Peripheral blood film — 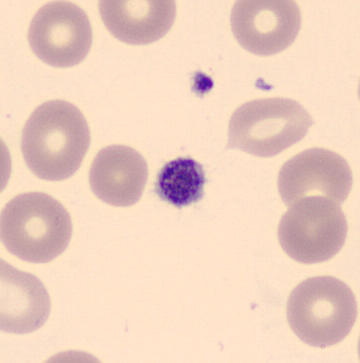Q: What is this?
A: A platelet.